Bone marrow aspirate smear. May-Grünwald-Giemsa/Pappenheim stain:
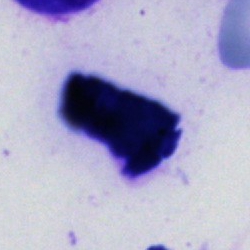Classification: artefact.